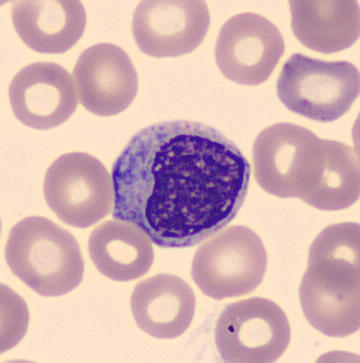

360 by 363 pixels.
Specimen: peripheral blood film.
Classification: metamyelocyte.